Bone marrow smear:
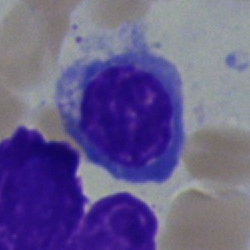 Normoblast.